Peripheral blood smear. 100× oil immersion. Cropped around one cell.
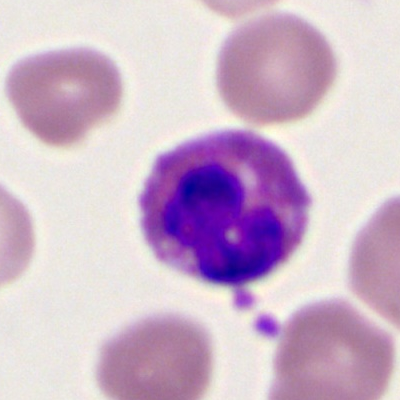 The cell type is eosinophilic granulocyte.